Bone marrow smear
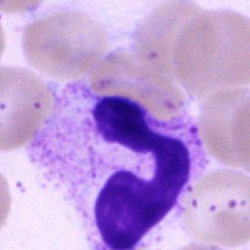 Cell type = polymorphonuclear neutrophil.